Bone marrow aspirate smear. May-Grünwald-Giemsa/Pappenheim stain — 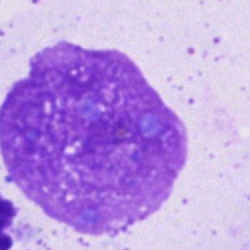

Specimen: bone marrow smear.
Classification: artefact.